Bone marrow aspirate smear.
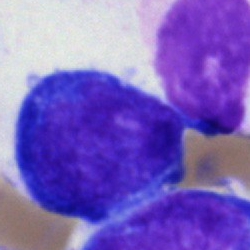 Morphology consistent with a blast.